Bone marrow aspirate smear: 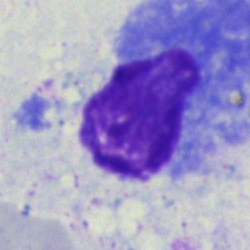
An artefact.